Brightfield, 40× oil-immersion objective. Bone marrow aspirate smear.
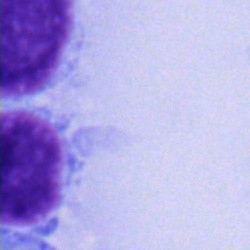
The classification is lymphocyte.